Bone marrow aspirate smear — 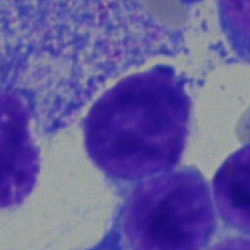 Q: What is the morphological classification of this cell?
A: This is a lymphocyte.